Bone marrow aspirate smear: 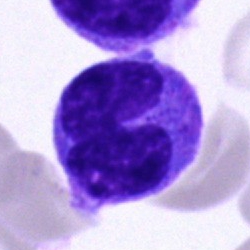

The cell shown is a monocyte.